Bone marrow smear: 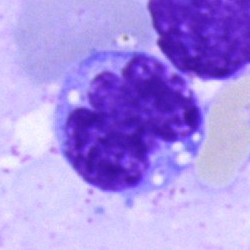
Specimen: bone marrow smear.
Cell: monocyte.